Bone marrow aspirate smear. May-Grünwald-Giemsa/Pappenheim stain — 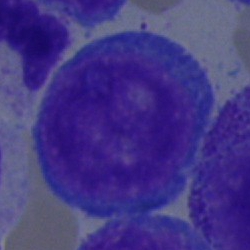 Impression → blast cell.